Bone marrow smear — 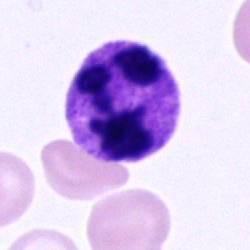
Specimen: bone marrow aspirate smear.
Cell: neutrophil (segmented).